Image size 250×250. Bone marrow aspirate smear — 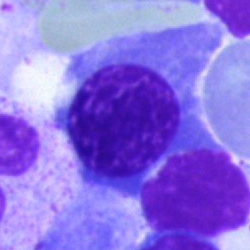

Q: What type of cell is this?
A: It is an erythroblast.